Bone marrow smear:
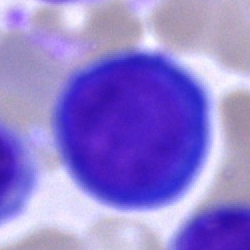 A proerythroblast.